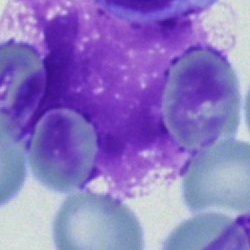 Morphology → artifact.